Bone marrow smear.
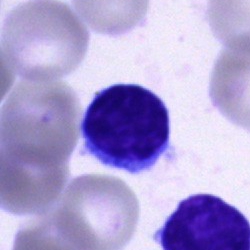
Specimen: bone marrow smear.
Cell: lymphocyte.
Lineage: lymphoid.